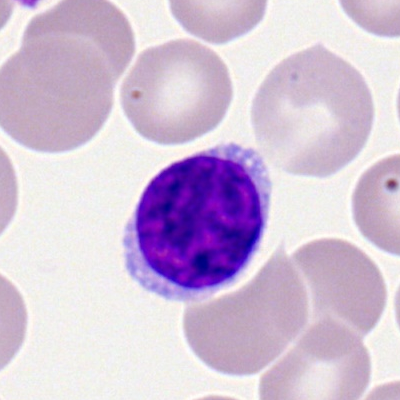 A typical lymphocyte.